Bone marrow aspirate smear · field centered on one cell: 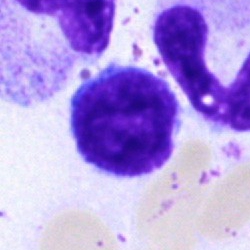Classification = lymphocyte.